Bone marrow smear
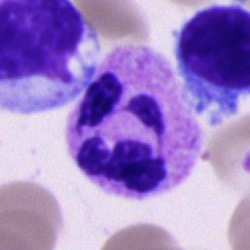Specimen: bone marrow smear.
Morphological class: polymorphonuclear neutrophil.
Lineage: myeloid.